Bone marrow aspirate smear — 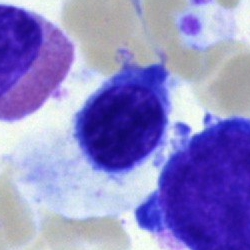

{"cell_type": "erythroblast", "lineage": "erythroid"}